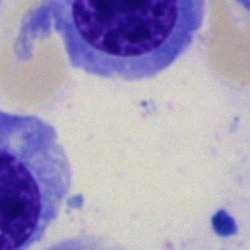Classification — normoblast.